Bone marrow smear — 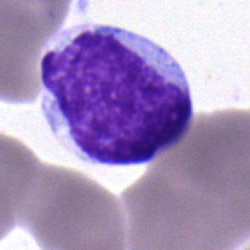 Showing a blast cell.